Bone marrow smear
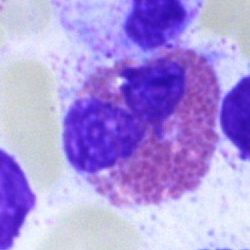 Showing an eosinophilic granulocyte.